Bone marrow smear
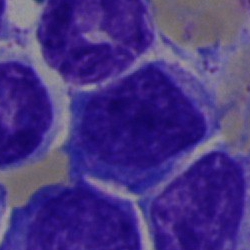Specimen: bone marrow smear.
Classification: blast cell.